Bone marrow aspirate smear
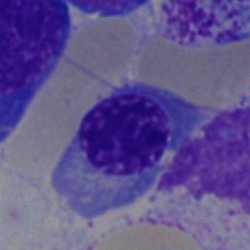{"cell_type": "normoblast"}